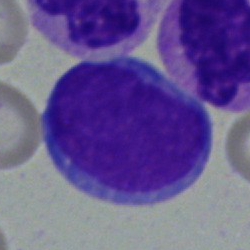This is a blast.